250 by 250 pixels. Bone marrow aspirate smear. Single-cell crop — 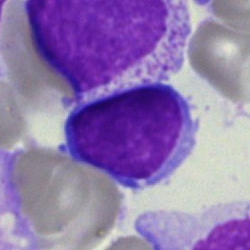 Showing a lymphocyte.